Bone marrow smear: 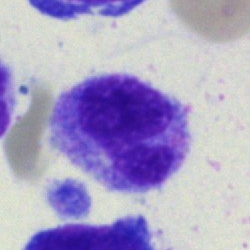 Classification = monocyte.